Bone marrow smear · 250×250 px.
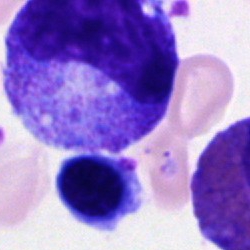 Morphology consistent with a promyelocyte.